Bone marrow aspirate smear.
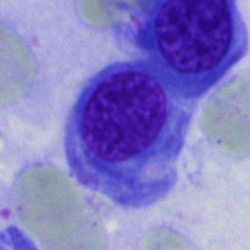Cell type = erythroblast.